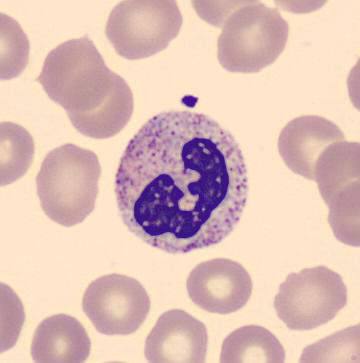

Acquisition: Cropped around one cell. Specimen: peripheral blood film.
Cell type: polymorphonuclear neutrophil.
Lineage: myeloid.